Bone marrow aspirate smear · May-Grünwald-Giemsa stain.
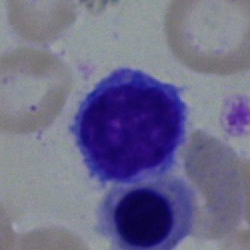
Lymphocyte.